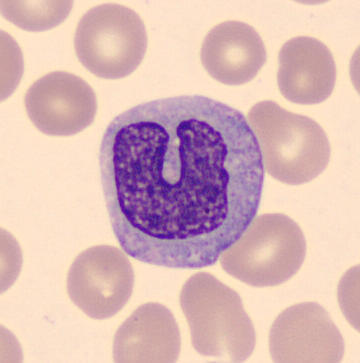
Q: What cell is this?
A: It is a monocyte.